Peripheral blood smear
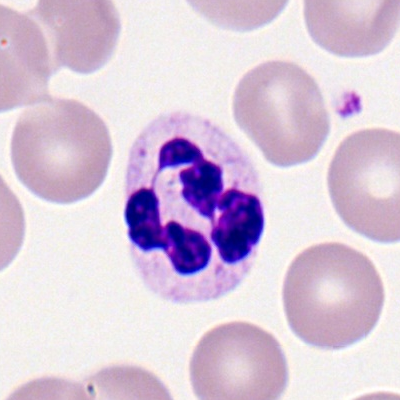

A polymorphonuclear neutrophil.